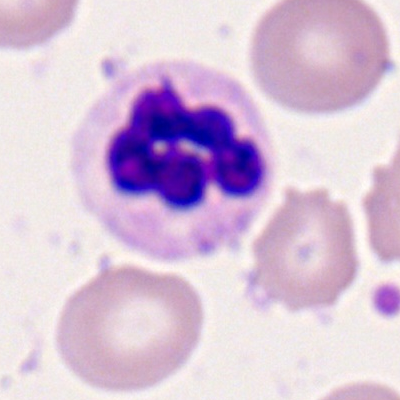
Single-cell crop from a peripheral blood smear: segmented neutrophil.